Pappenheim-stained · bone marrow aspirate smear
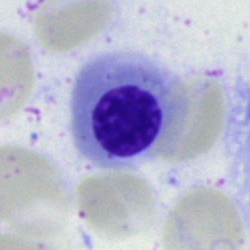

Morphology consistent with a nucleated red cell.